Peripheral blood smear.
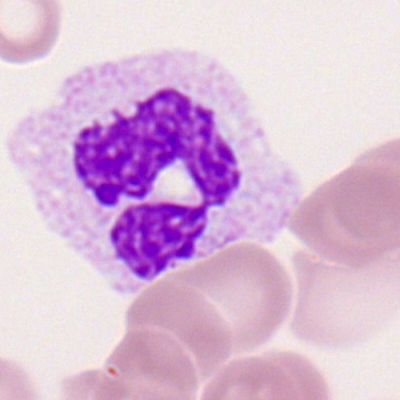 Cell = neutrophil (segmented).